MGG-stained. Bone marrow smear.
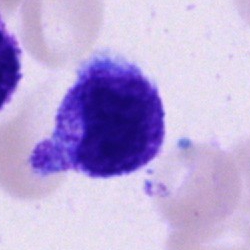
Classification: unidentifiable cell.